Bone marrow smear. 40× oil immersion. MGG-stained
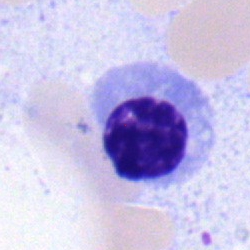The cell is nucleated red cell.